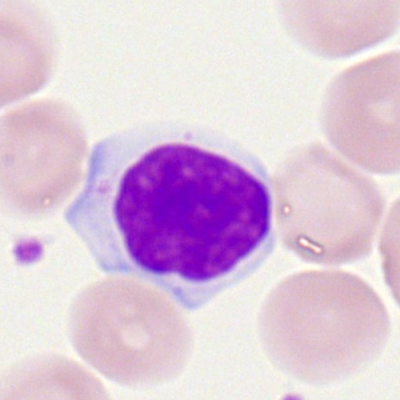

Peripheral blood smear showing a typical lymphocyte.